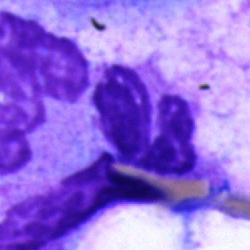
Impression → segmented neutrophil.